Image size 250×250; bone marrow aspirate smear.
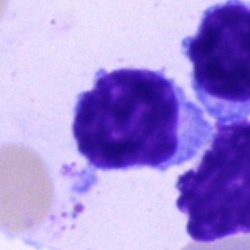 {"cell_type": "lymphocyte", "lineage": "lymphoid"}